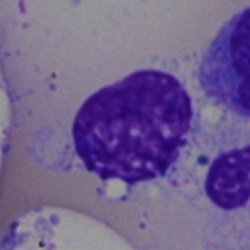 Morphology — artefact.